Bone marrow aspirate smear; Pappenheim-stained
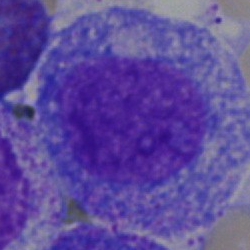

Showing a promyelocyte.